40× objective, oil immersion. 250×250 px. Bone marrow aspirate smear:
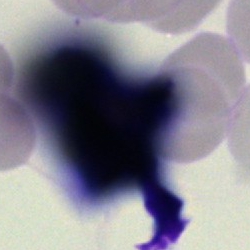 Cell at the center identified as an artefact.